Bone marrow aspirate smear; cropped around one cell:
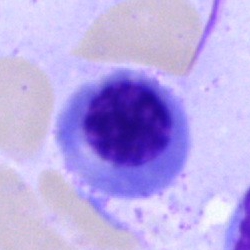
{"cell_type": "normoblast", "lineage": "erythroid"}